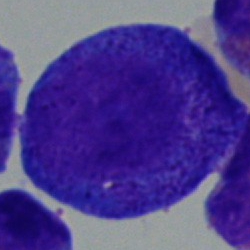
Morphology → progranulocyte.